Peripheral blood film; 400×400 px.
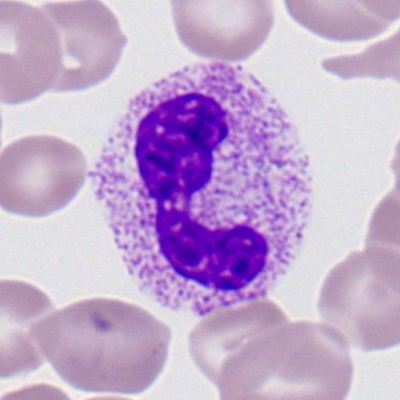 Morphological class: segmented neutrophil.